Bone marrow aspirate smear:
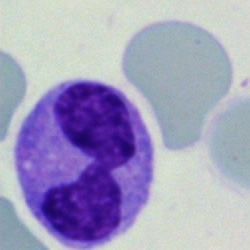 Monocyte.